Bone marrow smear · brightfield, 40× oil-immersion objective: 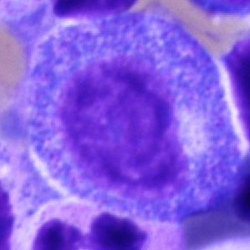

The cell shown is a promyelocyte.